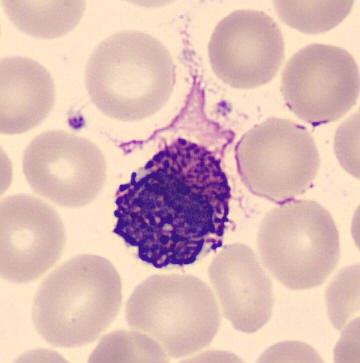Q: What is this?
A: A basophil.

Preparation: Peripheral blood film.